Brightfield microscopy, 40× oil immersion; bone marrow aspirate smear; 250×250:
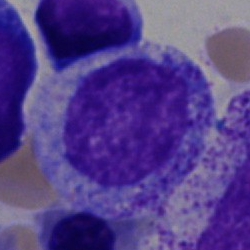
Progranulocyte.